Bone marrow smear: 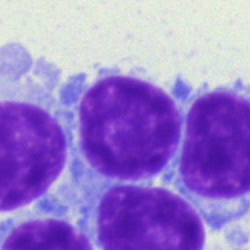
Morphology → lymphocyte.